Bone marrow aspirate smear: 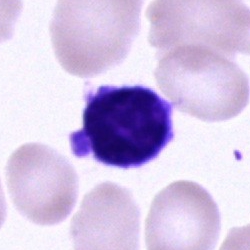 Q: What is shown here?
A: Unidentifiable cell.